40× objective, oil immersion; bone marrow smear
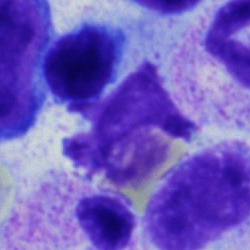
Q: What is shown here?
A: An artefact.